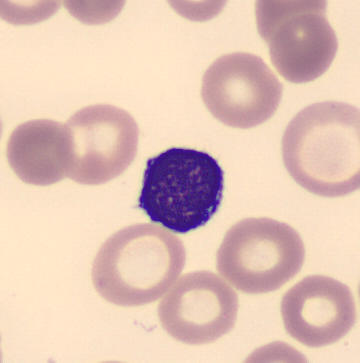 Showing a lymphocyte.

Preparation: Peripheral blood film. MGG-stained.